Bone marrow aspirate smear. 250 by 250 pixels — 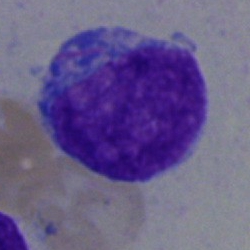
This is a blast.